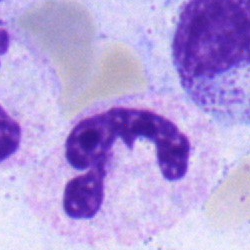
The cell shown is a neutrophil (segmented).